Single-cell crop · bone marrow smear: 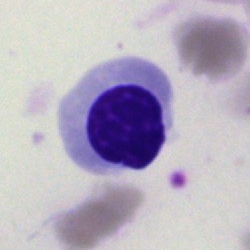

The cell type is nucleated red cell.